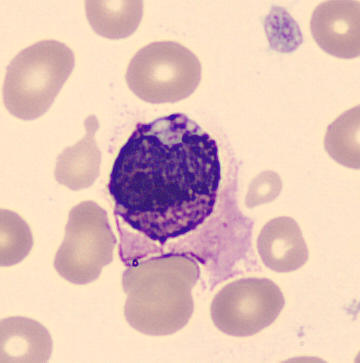
Morphological class — basophil.

360 by 363 pixels · field centered on one cell · peripheral blood smear.